Bone marrow aspirate smear:
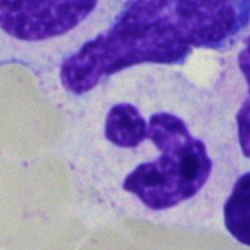
Specimen: bone marrow aspirate smear.
Cell type: polymorphonuclear neutrophil.
Lineage: myeloid.